Brightfield, 40× oil-immersion objective. Bone marrow aspirate smear:
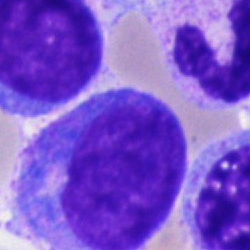

Specimen: bone marrow aspirate smear.
Classification: blast.